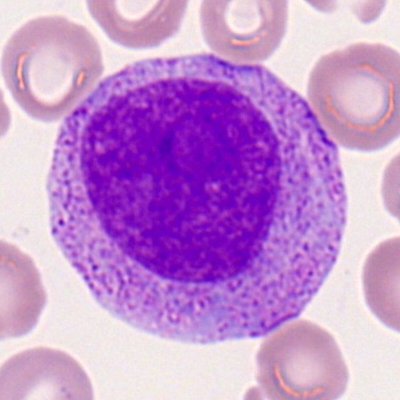
The morphological class is progranulocyte.